Cropped around one cell; bone marrow smear; brightfield microscopy, 40× oil immersion.
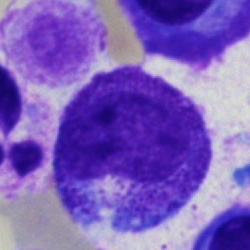

This is a progranulocyte.